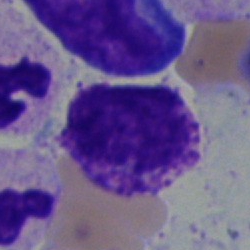Morphology — basophil.